250×250 px; bone marrow aspirate smear: 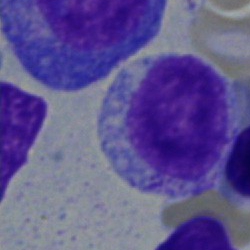
{"cell_type": "myelocyte"}